Bone marrow aspirate smear. 40× objective, oil immersion.
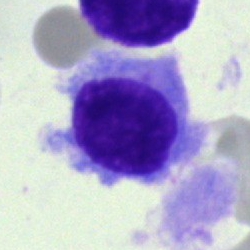Morphology consistent with a hairy cell.